Bone marrow aspirate smear · MGG-stained · brightfield microscopy, 40× oil immersion — 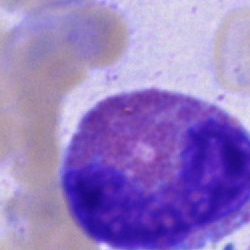
Q: What is shown here?
A: This is an eosinophilic granulocyte.